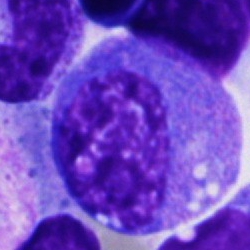 Single-cell crop from a bone marrow smear: promyelocyte.